Bone marrow smear · brightfield microscopy, 40× oil immersion.
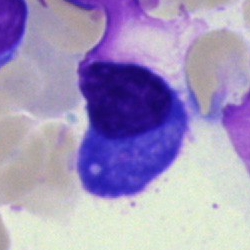

This is a plasmacyte.